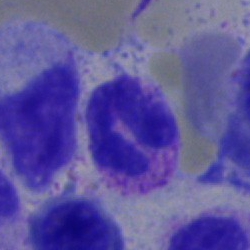

Morphological class: polymorphonuclear neutrophil.